Pappenheim-stained. Bone marrow aspirate smear — 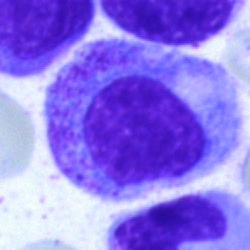

Classification — promyelocyte.